Bone marrow aspirate smear:
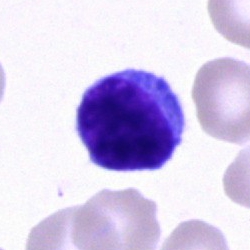

The cell shown is a lymphocyte.